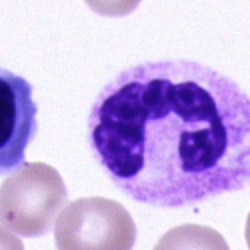The classification is polymorphonuclear neutrophil.